Bone marrow smear:
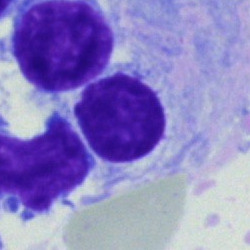

A lymphocyte.